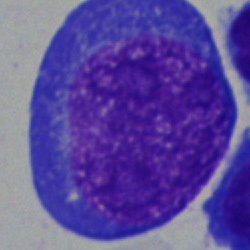A pronormoblast on a bone marrow smear.